40× oil immersion · bone marrow aspirate smear: 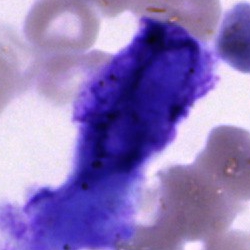
Cell type — artifact.